Bone marrow smear · brightfield, 40× oil-immersion objective: 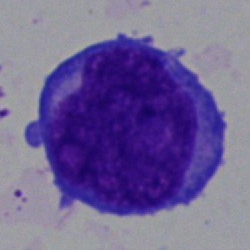
Morphology → blast.